Bone marrow aspirate smear. 250×250 px:
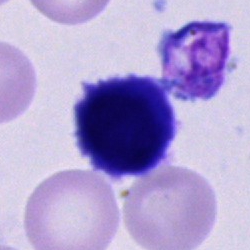

Showing a hairy cell.